Bone marrow smear — 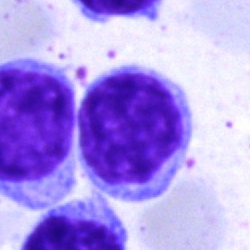 The cell shown is a lymphocyte.